Bone marrow aspirate smear — 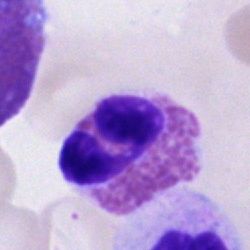 Specimen: bone marrow smear.
Morphological class: eosinophil.
Lineage: myeloid.